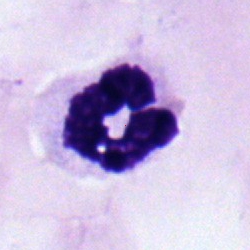 Morphological class: segmented neutrophil.